Bone marrow smear.
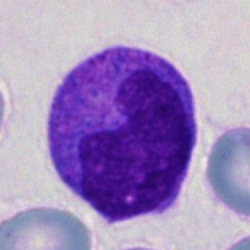

Q: What is shown here?
A: Metamyelocyte.